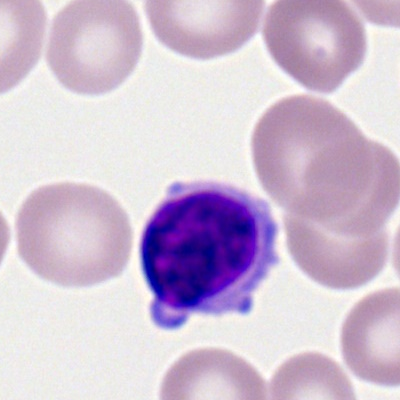 Cell at the center identified as a lymphocyte.